Cell of interest centered in the field. Brightfield, 40× oil-immersion objective. Bone marrow aspirate smear
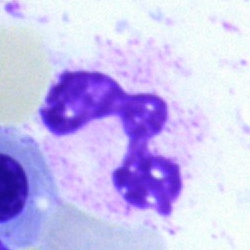Classification — neutrophil (segmented).